Bone marrow aspirate smear; May-Grünwald-Giemsa stain; field centered on one cell:
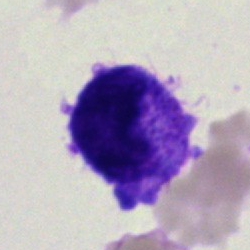Q: What type of cell is this?
A: A blast cell.